Bone marrow smear; brightfield microscopy, 40× oil immersion.
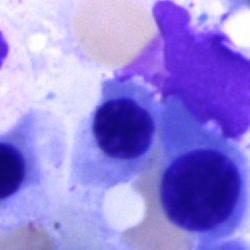 Q: Which cell type is shown here?
A: An erythroblast.